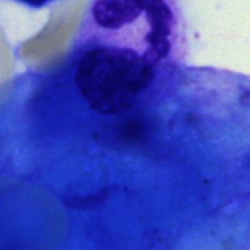

Specimen: bone marrow smear.
Morphological class: artifact.